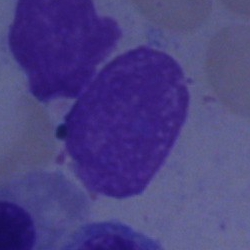 Cell = artefact.